Peripheral blood smear: 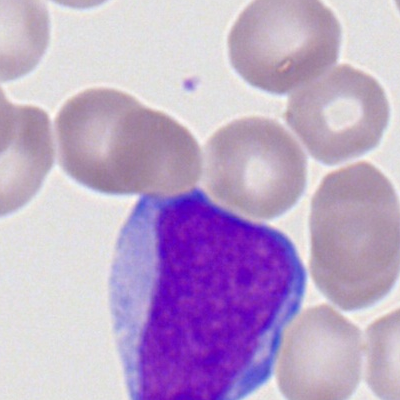 A myeloblast.